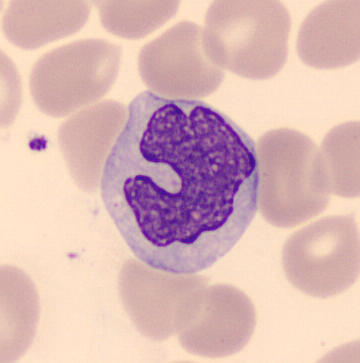

Cell type: monocyte. Peripheral blood smear.